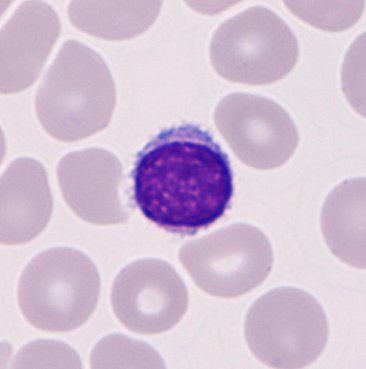Q: Identify the cell.
A: This is a lymphocyte.
Preparation: Peripheral blood film.